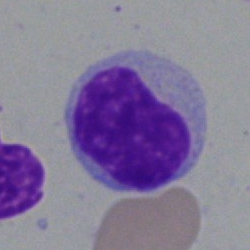
Classification — lymphocyte.